Bone marrow smear
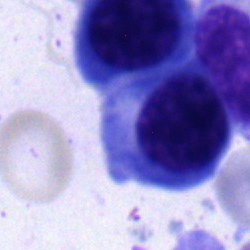Morphological class: normoblast.